Bone marrow aspirate smear. 250×250: 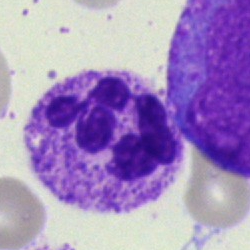{"cell_type": "segmented neutrophil", "lineage": "myeloid"}